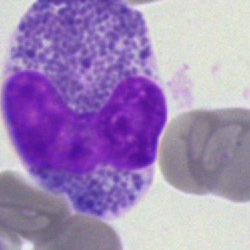Q: Which cell type is shown here?
A: It is an eosinophil.